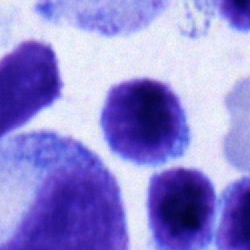
This is a lymphocyte.